Bone marrow aspirate smear.
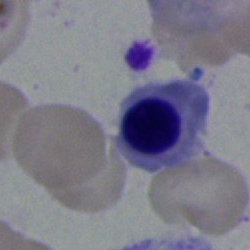 Specimen: bone marrow aspirate smear.
Cell: nucleated red blood cell.
Lineage: erythroid.